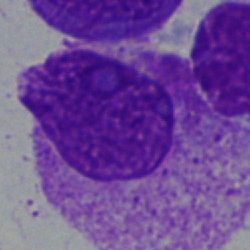Specimen: bone marrow smear.
Classification: blast cell.